Bone marrow aspirate smear: 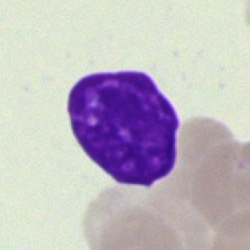

This is an artifact.